Bone marrow aspirate smear.
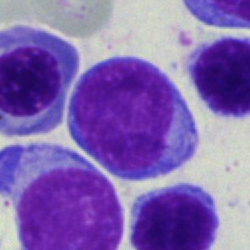

Morphological class — lymphocyte.